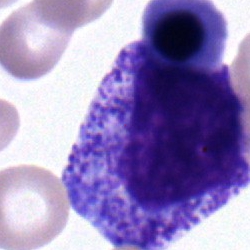

Single-cell crop from a bone marrow smear: progranulocyte.